250×250; bone marrow smear
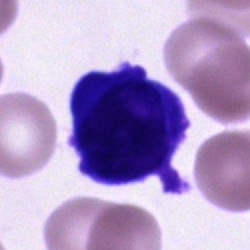

Unidentifiable cell.